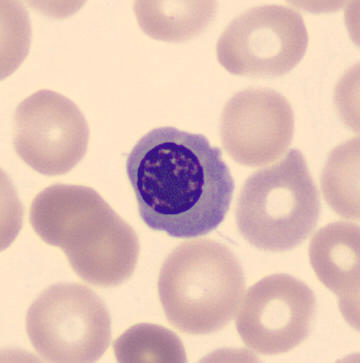

Preparation: Peripheral blood film. The cell is normoblast.